Bone marrow smear
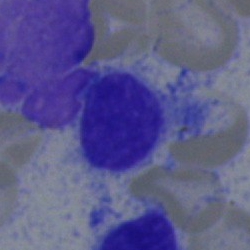Classification: lymphocyte.